Bone marrow aspirate smear:
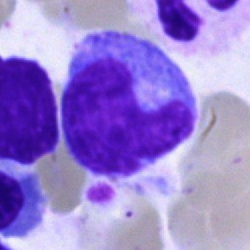
A monocyte.